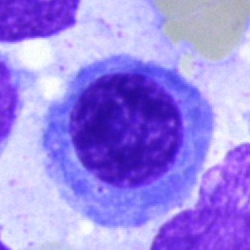

Morphology consistent with a normoblast.